Bone marrow smear:
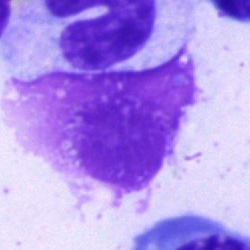

Morphology → artifact.